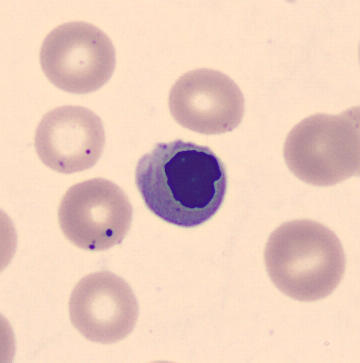 Peripheral blood smear.
A nucleated red blood cell.